Bone marrow aspirate smear:
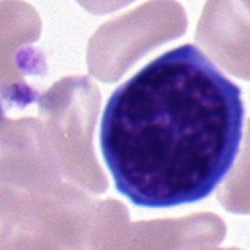
Nucleated red blood cell.